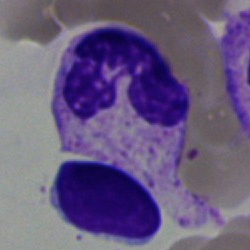

Cell type: neutrophil (segmented).